Bone marrow smear
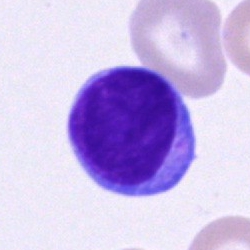
Lymphocyte.